Bone marrow smear — 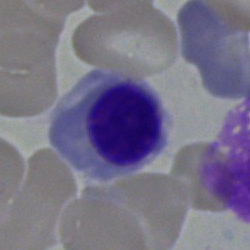

Morphological class = nucleated red blood cell.